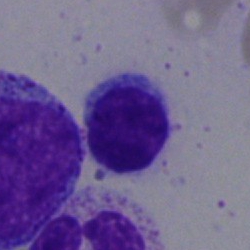

Classification: lymphocyte.